Brightfield microscopy, 40× oil immersion · bone marrow smear
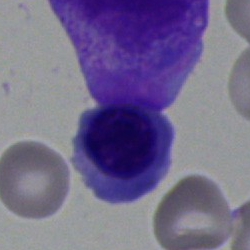 Morphological class — nucleated red cell.